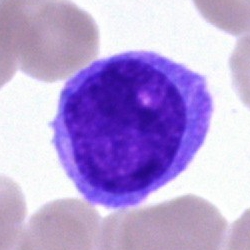 The morphological class is blast.